Bone marrow aspirate smear: 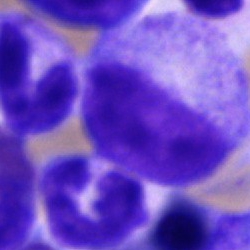 Promyelocyte.